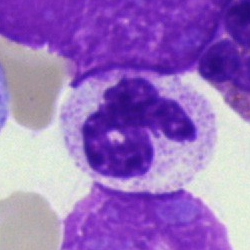

Cell type — polymorphonuclear neutrophil.